May-Grünwald-Giemsa stain. Bone marrow smear
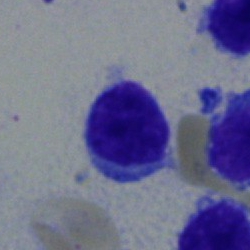Morphology consistent with a lymphocyte.